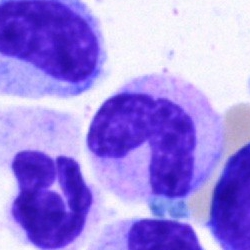
Cell type = stab cell.